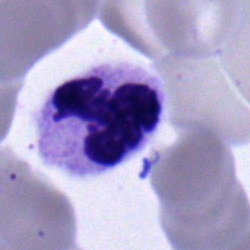 Cell type: neutrophil (segmented).